Brightfield microscopy, 40× oil immersion · bone marrow aspirate smear · Pappenheim-stained: 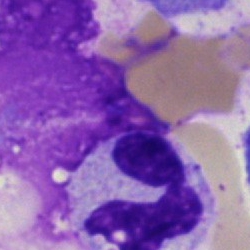{"cell_type": "polymorphonuclear neutrophil", "lineage": "myeloid"}